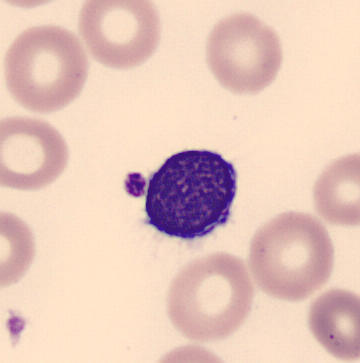 Preparation: Peripheral blood smear. Automated cell imaging (CellaVision DM96).
A lymphocyte.